Bone marrow smear · May-Grünwald-Giemsa stain
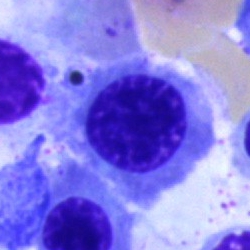
Classification = nucleated red blood cell.